100× objective, oil immersion; peripheral blood smear: 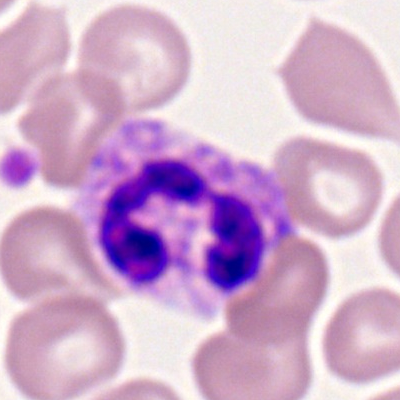
A polymorphonuclear neutrophil.